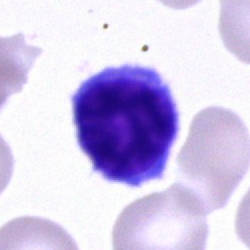
Morphological class: lymphocyte.